Bone marrow smear; brightfield, 40× oil-immersion objective
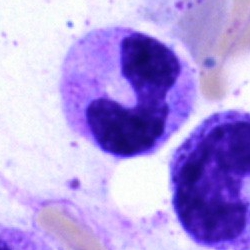

Specimen: bone marrow smear.
Cell: stab cell.
Lineage: myeloid.